Bone marrow aspirate smear · image size 250×250.
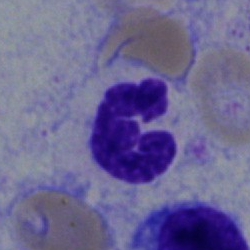
Polymorphonuclear neutrophil.